Bone marrow smear · May-Grünwald-Giemsa stain: 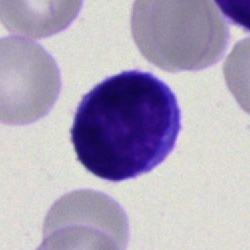

This is a lymphocyte.